Bone marrow smear:
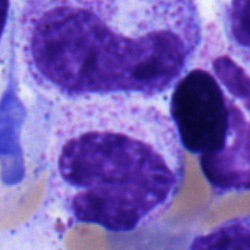

Specimen: bone marrow aspirate smear.
Cell type: metamyelocyte.
Lineage: myeloid.